Bone marrow aspirate smear. Pappenheim-stained:
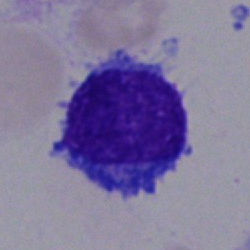 Specimen: bone marrow smear.
Classification: lymphocyte.